Cell of interest centered in the field · bone marrow smear · 250×250:
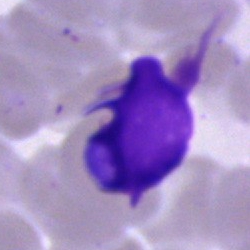 Cell type — artifact.